Brightfield microscopy, 40× oil immersion; MGG-stained; bone marrow aspirate smear:
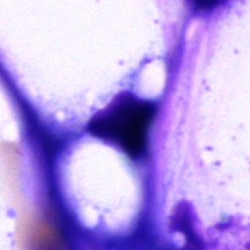An artifact.